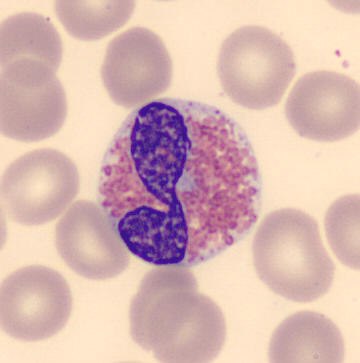Classification — eosinophilic granulocyte.
Preparation: Peripheral blood smear.